Brightfield, 40× oil-immersion objective. Bone marrow aspirate smear. 250×250 px
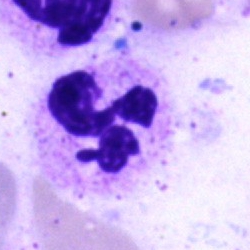 Cell type: segmented neutrophil.